Bone marrow aspirate smear — 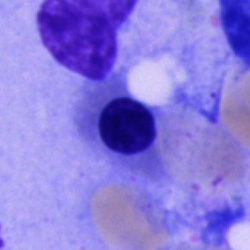 Showing a nucleated red cell.